Single-cell crop · bone marrow smear: 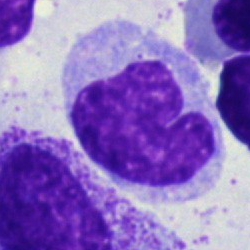The cell shown is a monocyte.